Bone marrow aspirate smear. 40× objective, oil immersion — 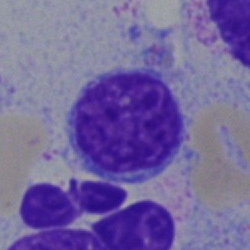 Morphology → lymphocyte.